Bone marrow smear
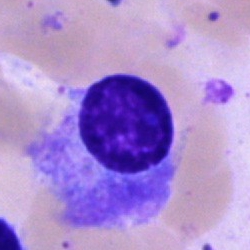

{"cell_type": "plasma cell"}